Single-cell crop · 40× objective, oil immersion · bone marrow aspirate smear:
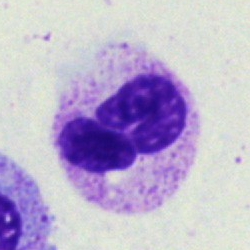 {"cell_type": "segmented neutrophil", "lineage": "myeloid"}